Bone marrow aspirate smear; MGG-stained:
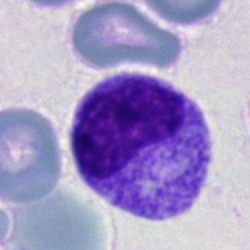Morphology consistent with a metamyelocyte.